40× oil immersion; bone marrow smear; 250×250.
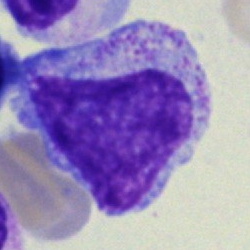

{"cell_type": "myelocyte", "lineage": "myeloid"}